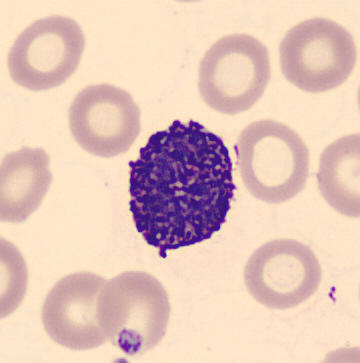
Peripheral blood film; CellaVision DM96 digital cell image; single-cell crop. Q: What is shown here?
A: This is a basophilic granulocyte.